Bone marrow aspirate smear; 40× objective, oil immersion; MGG-stained: 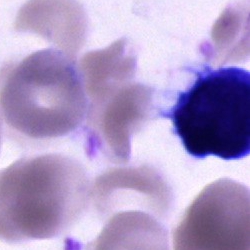

Q: What is the morphological classification of this cell?
A: Unidentifiable cell.